250×250 · bone marrow smear
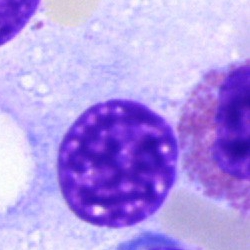
Artefact.